Bone marrow aspirate smear.
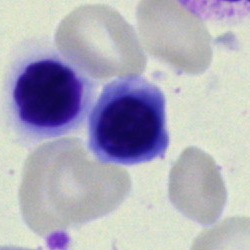 Nucleated red cell.